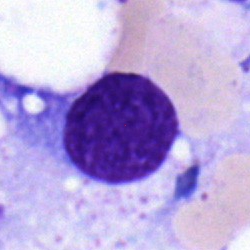{"cell_type": "lymphocyte"}